Bone marrow smear — 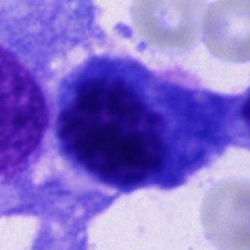

Cell not matching the other categories.